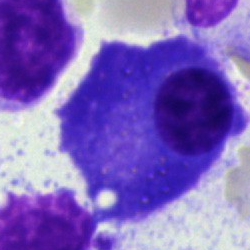 Classification = plasmacyte.